Bone marrow aspirate smear; 40× oil immersion
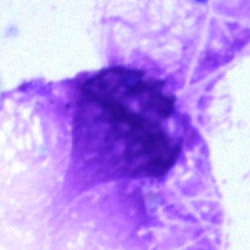
Specimen: bone marrow smear.
Cell: artefact.